Bone marrow aspirate smear:
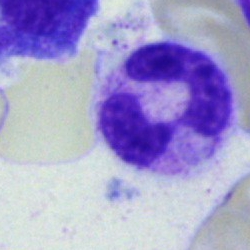Impression → polymorphonuclear neutrophil.